Bone marrow aspirate smear: 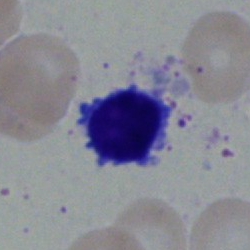This is a lymphocyte.